Single-cell crop; MGG-stained; bone marrow smear:
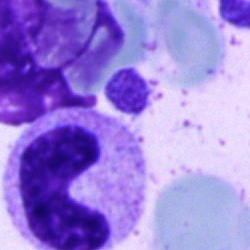

Cell at the center identified as a band-form neutrophil.